Bone marrow smear. MGG-stained — 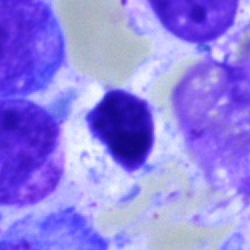 Cell: artefact.